May-Grünwald-Giemsa stain; bone marrow smear:
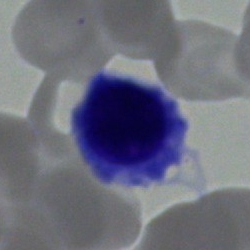Specimen: bone marrow aspirate smear.
Cell type: nucleated red cell.